40× objective, oil immersion · bone marrow aspirate smear: 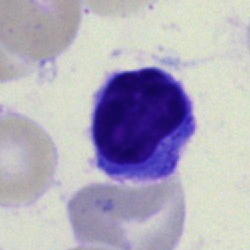

The morphological class is lymphocyte.